Bone marrow aspirate smear
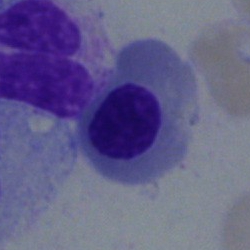 This is an erythroblast.